May-Grünwald-Giemsa/Pappenheim stain. Bone marrow smear — 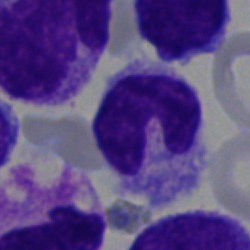

Q: Identify the cell.
A: A stab cell.